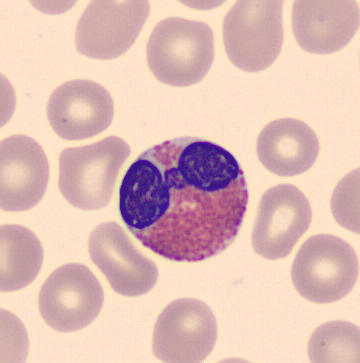

Morphology consistent with an eosinophilic granulocyte.

Preparation: Peripheral blood smear.